Bone marrow smear — 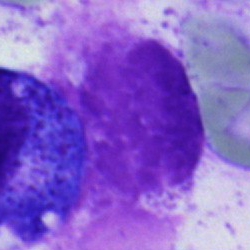Specimen: bone marrow aspirate smear.
Cell: artefact.